Bone marrow smear:
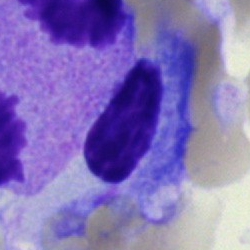

Q: What is shown here?
A: Artefact.